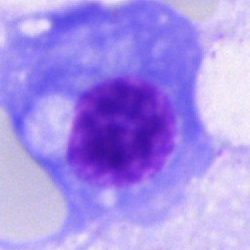Q: What is shown here?
A: Plasmacyte.